40× oil immersion · bone marrow smear — 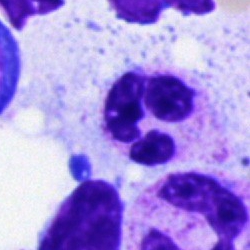
{"cell_type": "polymorphonuclear neutrophil", "lineage": "myeloid"}